Bone marrow aspirate smear · 40× oil immersion · 250×250 px: 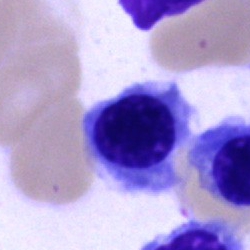 Cell type — nucleated red cell.